Bone marrow aspirate smear. 40× oil immersion.
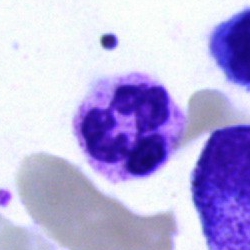 Polymorphonuclear neutrophil.